Bone marrow aspirate smear — 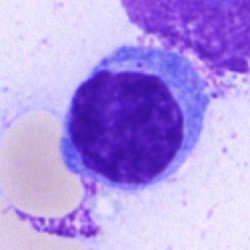 This is a lymphocyte.